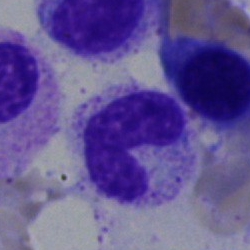 Classification: neutrophil (band).